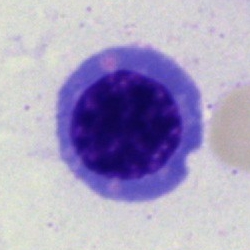 Single-cell crop from a bone marrow smear: normoblast.